Bone marrow smear
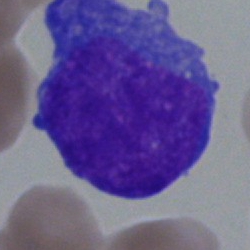
Morphology → blast.